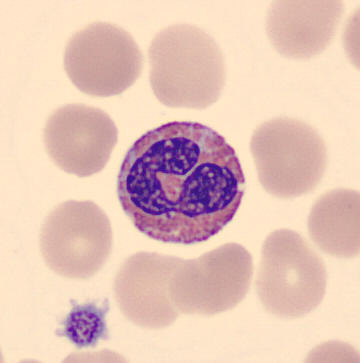
Image: Peripheral blood smear.
Q: What type of cell is this?
A: Eosinophilic granulocyte.